Bone marrow smear:
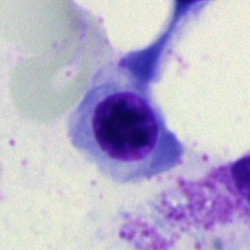
Specimen: bone marrow smear.
Classification: erythroblast.